Bone marrow smear — 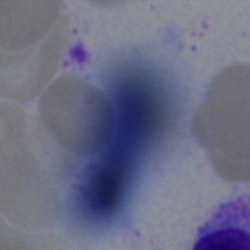
The cell type is artifact.